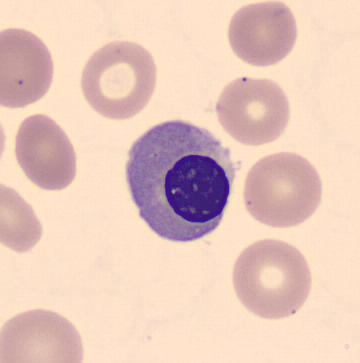Cell = nucleated red blood cell.
Preparation: Peripheral blood film. 360×363.